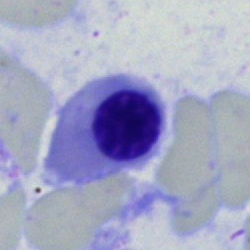 Impression — nucleated red cell.